Bone marrow aspirate smear: 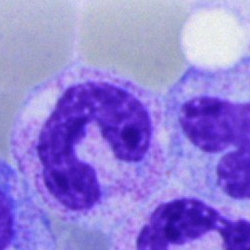

Polymorphonuclear neutrophil.